Bone marrow aspirate smear: 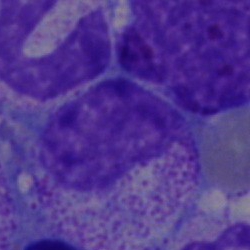

Q: What is the morphological classification of this cell?
A: A myelocyte.